Cropped around one cell. Peripheral blood film.
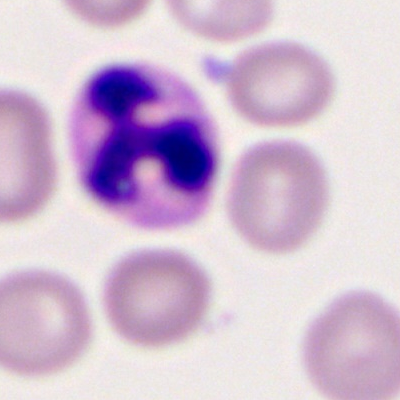Morphology consistent with a segmented neutrophil.